Cropped around one cell; bone marrow smear; May-Grünwald-Giemsa/Pappenheim stain: 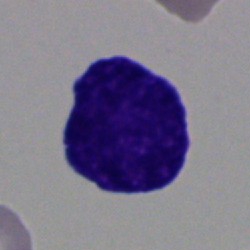

The cell shown is a blast.